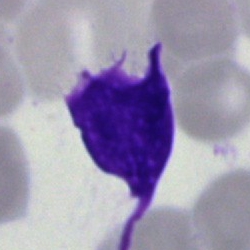
An artifact on a bone marrow smear.